Bone marrow smear.
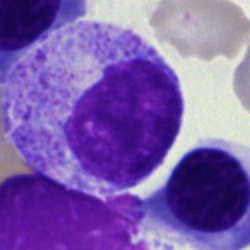
Q: What is shown here?
A: Myelocyte.